Bone marrow smear.
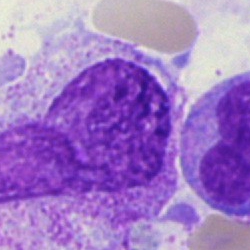

Q: What is shown here?
A: An artefact.